Bone marrow smear
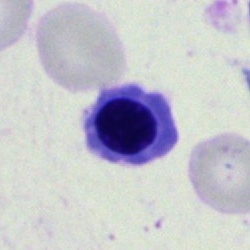
Classification — erythroblast.